Single-cell crop · bone marrow aspirate smear
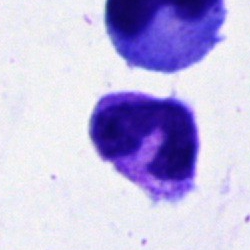

Morphology consistent with a neutrophil (segmented).